400×400 px. Peripheral blood smear: 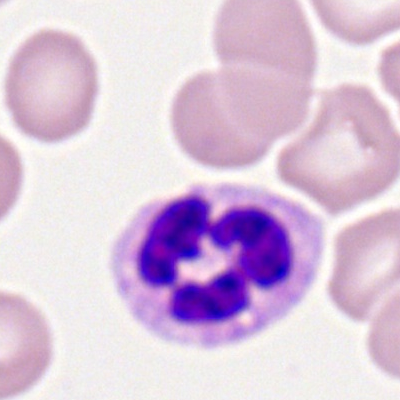 Q: What is shown here?
A: It is a polymorphonuclear neutrophil.